Field centered on one cell; Pappenheim-stained; bone marrow aspirate smear:
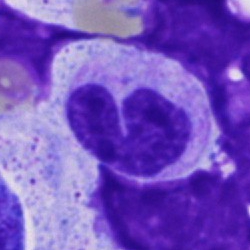
Specimen: bone marrow smear.
Cell: band-form neutrophil.
Lineage: myeloid.